Field centered on one cell. Bone marrow smear:
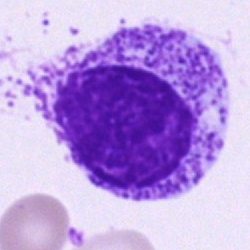Showing a progranulocyte.